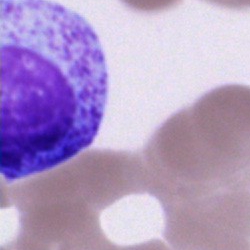

Q: Identify the cell.
A: It is an unidentifiable cell.